May-Grünwald-Giemsa/Pappenheim stain; cropped around one cell; bone marrow smear: 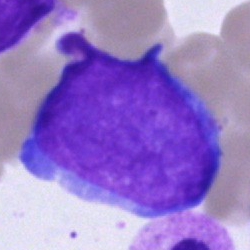

Cell at the center identified as a blast.